250×250 · bone marrow smear · field centered on one cell
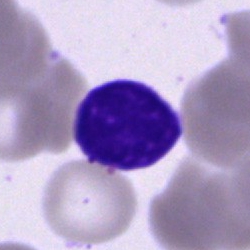

The classification is lymphocyte.